Single-cell crop. Bone marrow aspirate smear
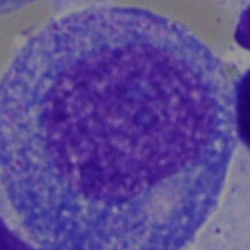

{"cell_type": "progranulocyte"}